Bone marrow smear.
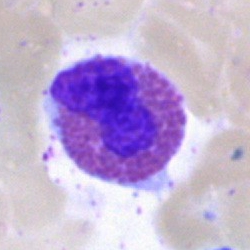

Cell at the center identified as an eosinophil.